Bone marrow aspirate smear. 250 by 250 pixels
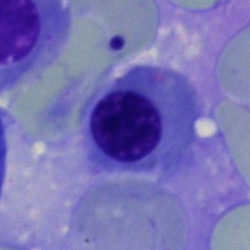

Showing a nucleated red cell.